Image size 250×250. Bone marrow smear:
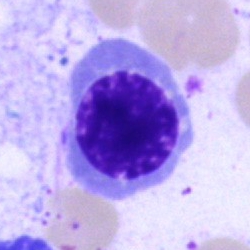
Morphology → erythroblast.